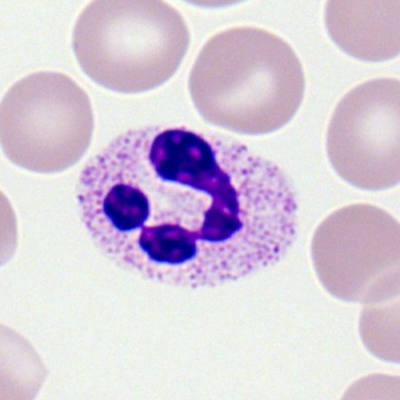Q: What cell is this?
A: A segmented neutrophil.